Bone marrow aspirate smear.
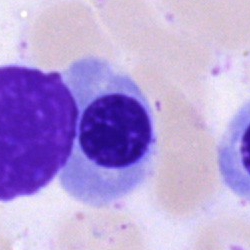

The cell is nucleated red blood cell.